Bone marrow smear.
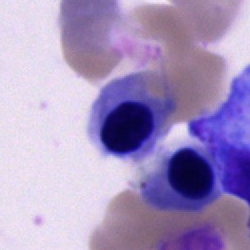The cell shown is a normoblast.